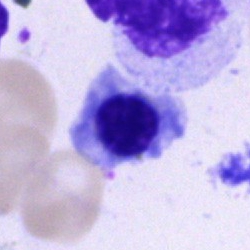Specimen: bone marrow aspirate smear.
Cell: erythroblast.
Lineage: erythroid.